Bone marrow aspirate smear · field centered on one cell — 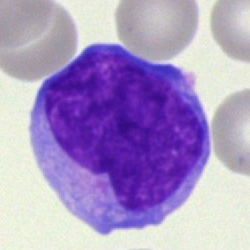 Cell at the center identified as a blast.